May-Grünwald-Giemsa stain. Bone marrow aspirate smear: 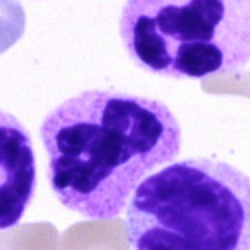 Q: What type of cell is this?
A: This is a segmented neutrophil.